Bone marrow aspirate smear. May-Grünwald-Giemsa stain. Cell of interest centered in the field: 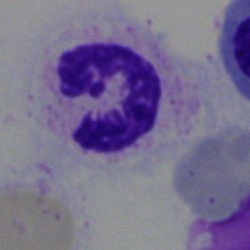Segmented neutrophil.